Image size 250×250; bone marrow aspirate smear
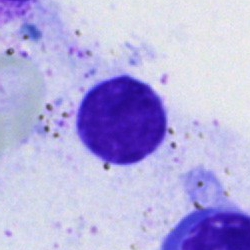

{"cell_type": "lymphocyte", "lineage": "lymphoid"}